May-Grünwald-Giemsa stain; 250 by 250 pixels; bone marrow smear.
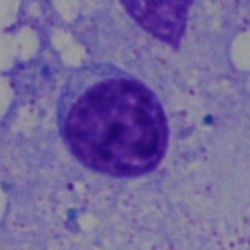

Classification = lymphocyte.